Cell of interest centered in the field; bone marrow smear; 40× oil immersion
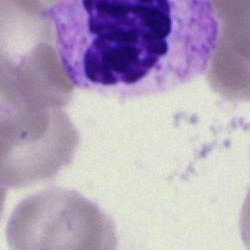
Classification — artefact.